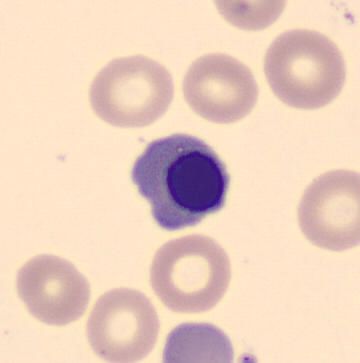Morphological class: normoblast.
Peripheral blood smear.